Bone marrow aspirate smear — 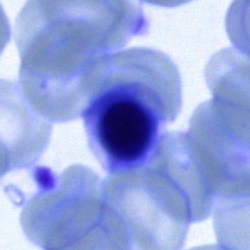
A nucleated red cell.